MGG-stained. Image size 250×250. Bone marrow aspirate smear
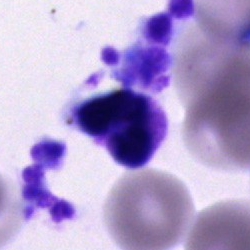

This is a segmented neutrophil.